Bone marrow aspirate smear.
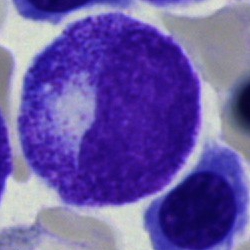

The morphological class is progranulocyte.